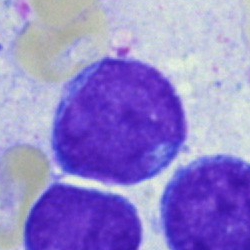

Q: Which cell type is shown here?
A: This is a blast.